Bone marrow smear — 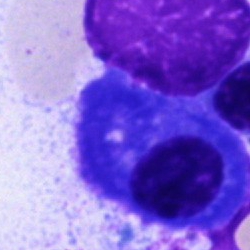Morphology consistent with a plasma cell.